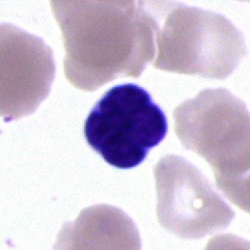The classification is lymphocyte.